Peripheral blood smear
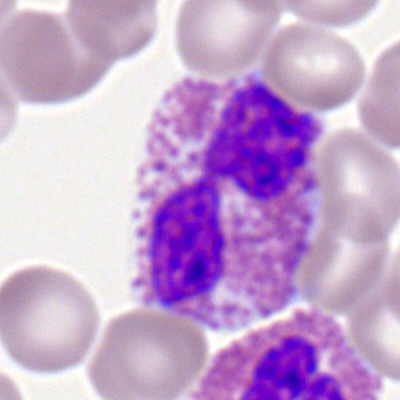The classification is eosinophil.